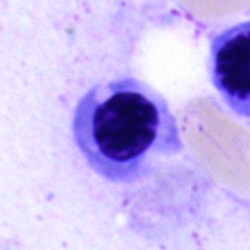
Specimen: bone marrow smear.
Classification: erythroblast.
Lineage: erythroid.